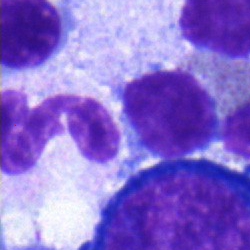 {"cell_type": "polymorphonuclear neutrophil", "lineage": "myeloid"}